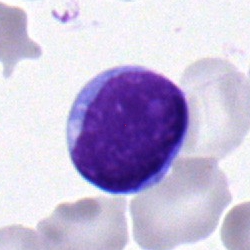

A lymphocyte on a bone marrow smear.